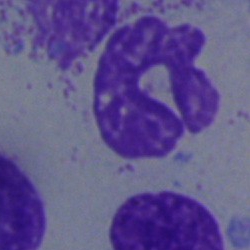Morphology → polymorphonuclear neutrophil.